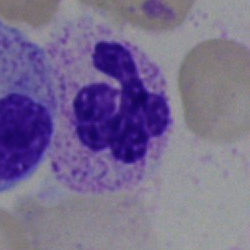 Q: What type of cell is this?
A: It is a segmented neutrophil.